Bone marrow aspirate smear · 40× objective, oil immersion: 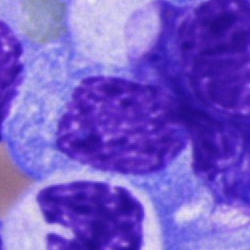
Showing an unidentifiable cell.